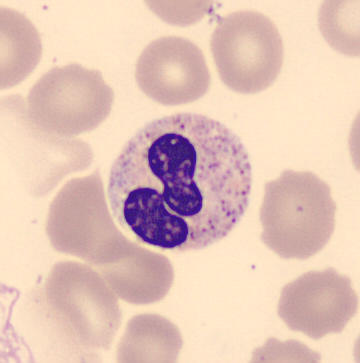
Morphology — segmented neutrophil.